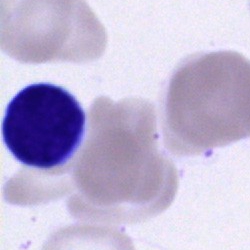Specimen: bone marrow smear.
Classification: lymphocyte.